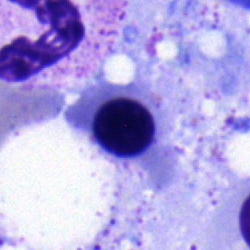 Showing a nucleated red cell.